Bone marrow aspirate smear
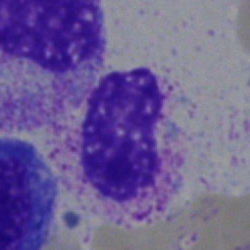Q: What is shown here?
A: Segmented neutrophil.